Bone marrow aspirate smear: 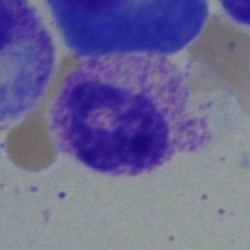

A polymorphonuclear neutrophil.